Bone marrow smear · field centered on one cell — 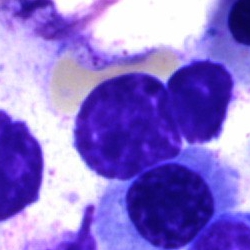

This is an unidentifiable cell.